Bone marrow smear
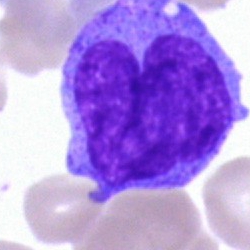

Cell: monocyte.